May-Grünwald-Giemsa stain. Bone marrow smear: 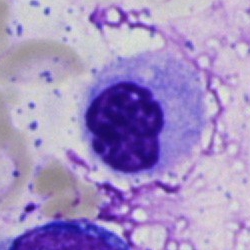Morphology — erythroblast.